Bone marrow aspirate smear · field centered on one cell:
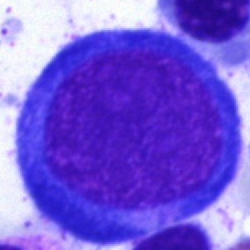Q: What type of cell is this?
A: It is a pronormoblast.